Bone marrow smear.
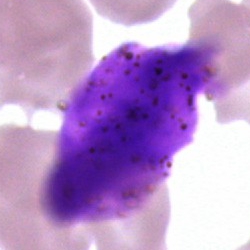 This is an artefact.